Bone marrow aspirate smear; 250×250 px
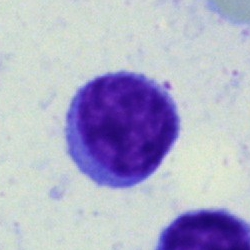

Morphology → lymphocyte.